250×250 px · 40× oil immersion · bone marrow aspirate smear:
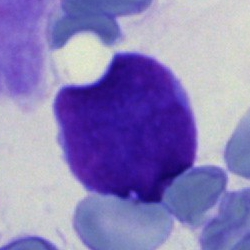Q: Which cell type is shown here?
A: This is a blast cell.